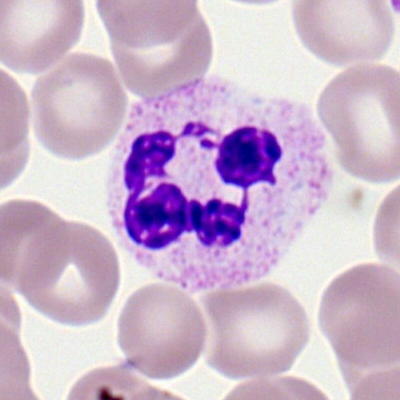 {"cell_type": "neutrophil (segmented)"}